Bone marrow aspirate smear: 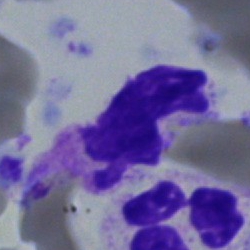Cell at the center identified as a polymorphonuclear neutrophil.